Peripheral blood smear. Brightfield, 100× oil-immersion objective.
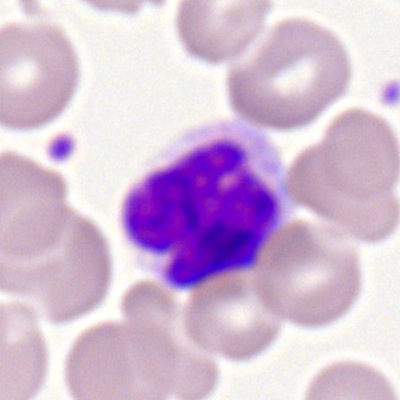

Classification: neutrophil (segmented).